Peripheral blood film:
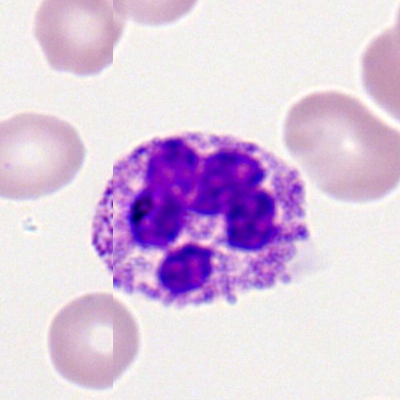 This is a polymorphonuclear neutrophil.